40× objective, oil immersion. Bone marrow aspirate smear
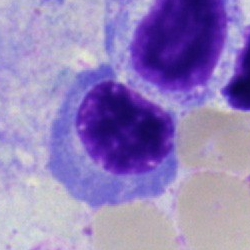

Normoblast.